Bone marrow aspirate smear. Brightfield, 40× oil-immersion objective: 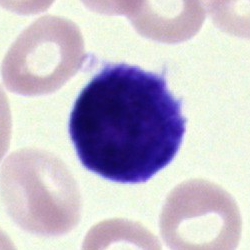 Cell at the center identified as a lymphocyte.